Bone marrow aspirate smear; May-Grünwald-Giemsa/Pappenheim stain:
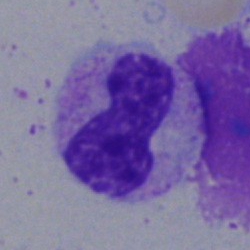

Specimen: bone marrow smear.
Cell: band-form neutrophil.
Lineage: myeloid.